MGG-stained · bone marrow smear — 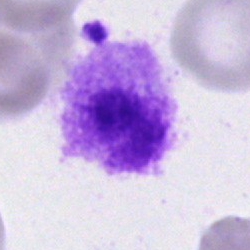Cell: artefact.